May-Grünwald-Giemsa/Pappenheim stain. Bone marrow aspirate smear.
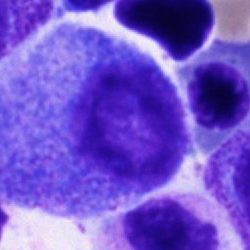 The morphological class is progranulocyte.